Bone marrow aspirate smear.
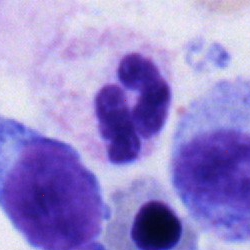

Specimen: bone marrow aspirate smear.
Classification: neutrophil (segmented).
Lineage: myeloid.